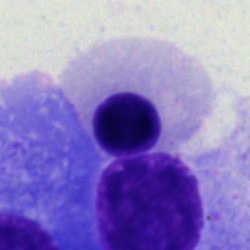Bone marrow smear showing a nucleated red blood cell.